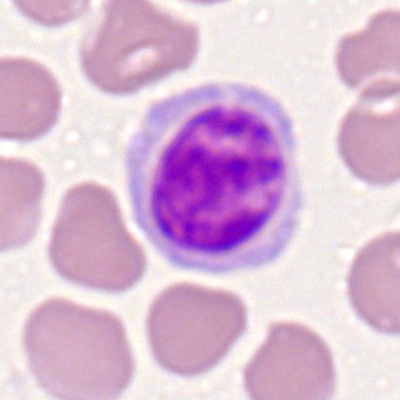
This is a lymphocyte.